Single-cell crop. Bone marrow smear
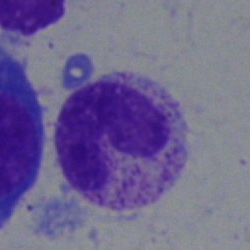{"cell_type": "band-form neutrophil"}